Bone marrow smear.
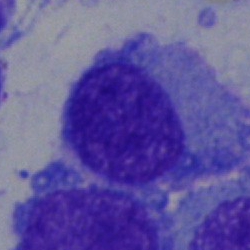The morphological class is plasmacyte.